Bone marrow smear · 250×250 px
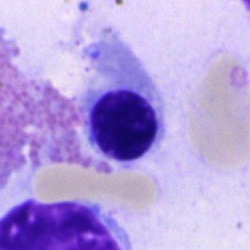
Showing a nucleated red cell.